Bone marrow smear:
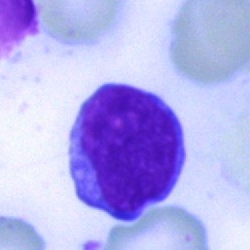The cell type is lymphocyte.